Brightfield microscopy, 40× oil immersion; bone marrow smear.
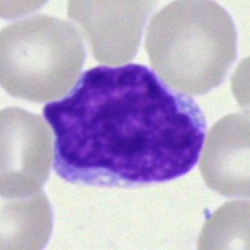Q: Identify the cell.
A: It is a blast cell.